Bone marrow smear.
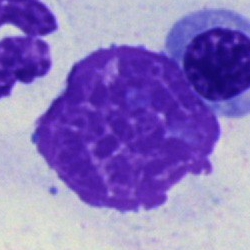 Q: What is shown here?
A: It is an artifact.